40× oil immersion; 250 by 250 pixels; bone marrow smear.
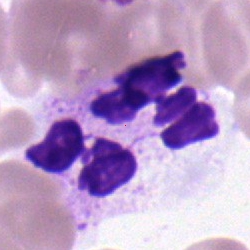Classification = segmented neutrophil.